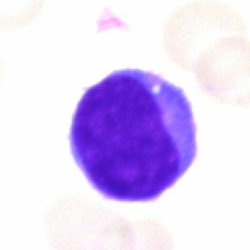Q: Identify the cell.
A: This is a lymphocyte.